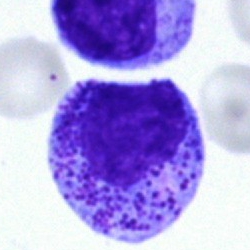
Cell type — myelocyte.